Bone marrow aspirate smear.
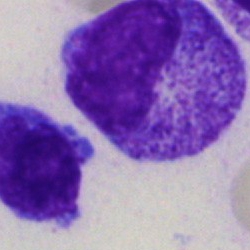The cell is progranulocyte.